Peripheral blood smear:
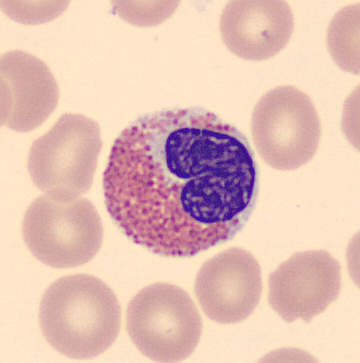Specimen: peripheral blood smear.
Cell type: eosinophil.